Pappenheim-stained; bone marrow aspirate smear
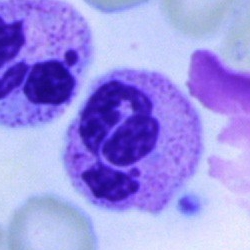

Q: Identify the cell.
A: Segmented neutrophil.